Pappenheim-stained · bone marrow smear — 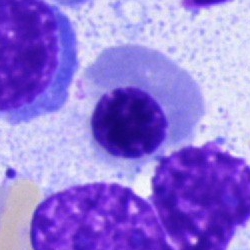

Classification = nucleated red cell.